Bone marrow aspirate smear:
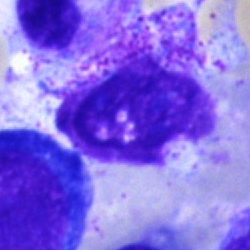This is an artifact.